Bone marrow smear
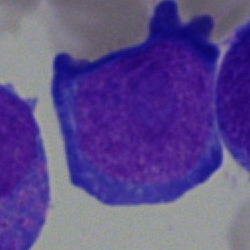
Specimen: bone marrow aspirate smear.
Morphological class: nucleated red blood cell.